Bone marrow aspirate smear. Cropped around one cell. Brightfield, 40× oil-immersion objective
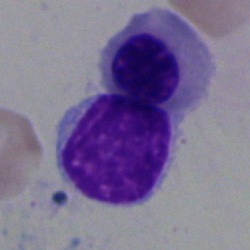

A lymphocyte.